Peripheral blood smear:
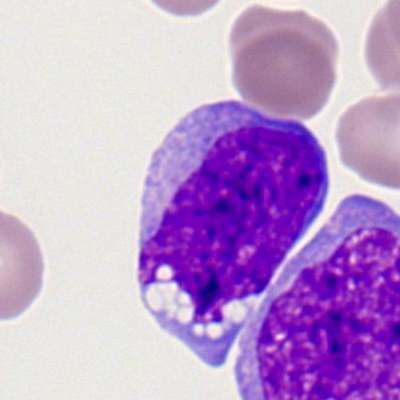

Specimen: peripheral blood smear.
Cell type: monocyte.
Lineage: myeloid.